Bone marrow aspirate smear · 40× objective, oil immersion · 250 by 250 pixels: 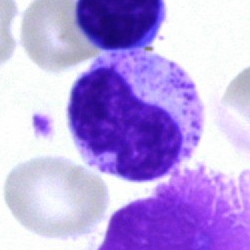Cell at the center identified as a metamyelocyte.